Bone marrow smear.
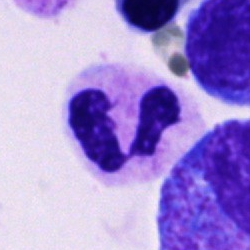

Q: What is the morphological classification of this cell?
A: This is a polymorphonuclear neutrophil.